Image size 250×250 · bone marrow smear
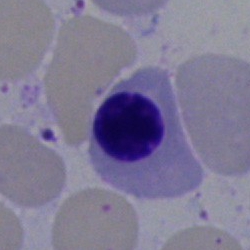

This is an erythroblast.